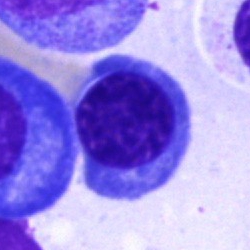 Specimen: bone marrow aspirate smear.
Cell: nucleated red blood cell.